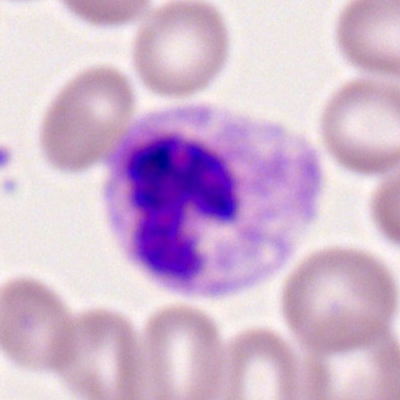Specimen: peripheral blood film.
Cell: neutrophil (segmented).
Lineage: myeloid.